400×400. Peripheral blood film. Single-cell crop.
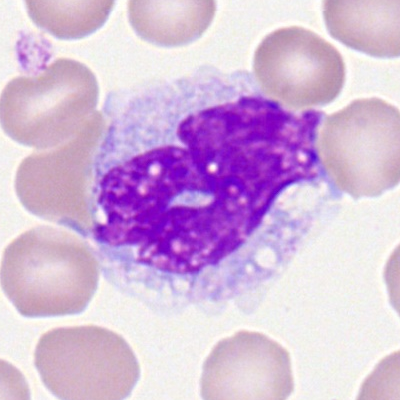

Classification = monocyte.